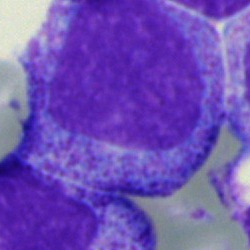
Promyelocyte.